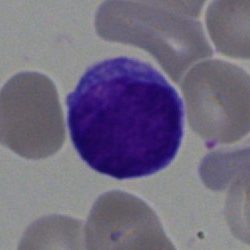This is a promyelocyte.